Bone marrow aspirate smear — 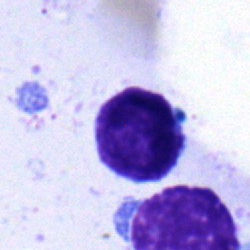 Specimen: bone marrow aspirate smear.
Morphological class: lymphocyte.
Lineage: lymphoid.